Bone marrow smear.
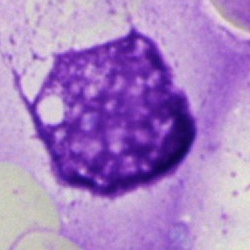 Cell type: artifact.